Bone marrow smear; May-Grünwald-Giemsa stain: 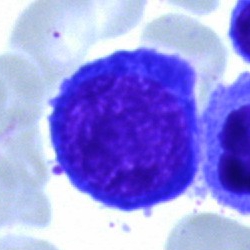 Classification = nucleated red cell.